Bone marrow smear
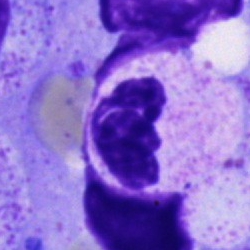

Specimen: bone marrow aspirate smear.
Morphological class: neutrophil (segmented).
Lineage: myeloid.